Bone marrow aspirate smear: 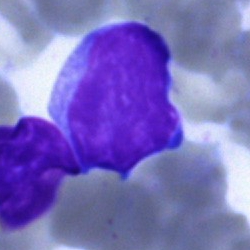
Cell = lymphocyte (immature).